Bone marrow smear; 250×250 px
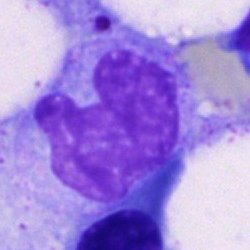
Specimen: bone marrow aspirate smear.
Cell type: monocyte.